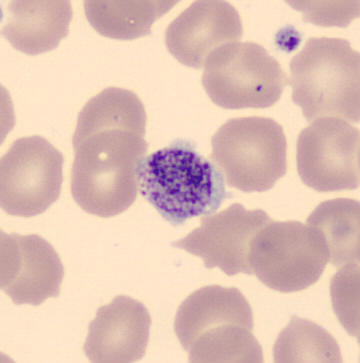The cell type is thrombocyte.

Peripheral blood smear.